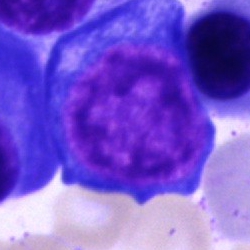
Specimen: bone marrow aspirate smear.
Classification: proerythroblast.
Lineage: erythroid.